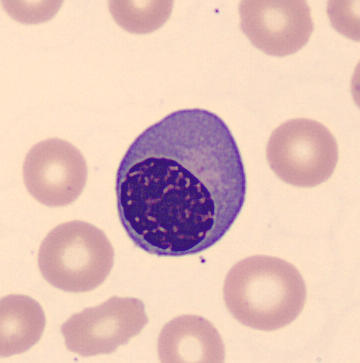 Identified as a nucleated red blood cell.

Peripheral blood film. Imaged on a CellaVision DM96 analyser.